Bone marrow smear. 40× oil immersion: 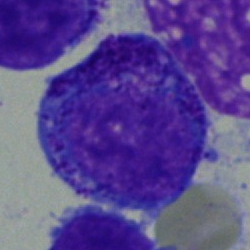
The cell shown is a progranulocyte.